Bone marrow smear:
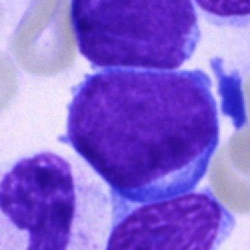

Cell = blast cell.